Bone marrow aspirate smear. Cell of interest centered in the field:
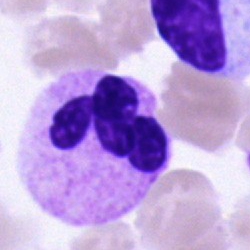 Showing a neutrophil (segmented).